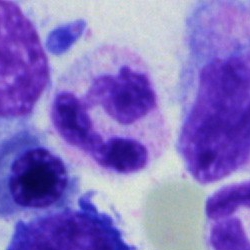

Impression — polymorphonuclear neutrophil.